Peripheral blood film. Romanowsky stain:
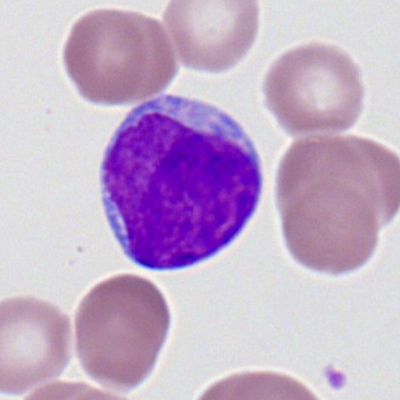
Cell at the center identified as a myeloid blast.